Bone marrow aspirate smear:
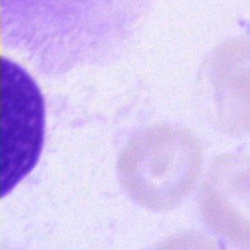
Morphological class — artefact.